Bone marrow smear · 250×250 — 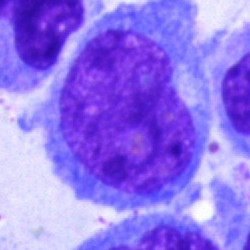
Classification: blast.